Bone marrow aspirate smear; Pappenheim-stained: 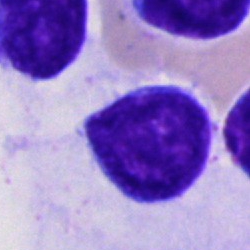Blast.